Field centered on one cell. Bone marrow smear — 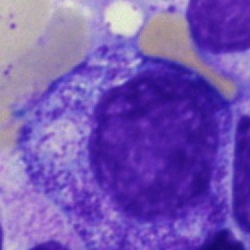

{"cell_type": "myelocyte", "lineage": "myeloid"}